Bone marrow smear.
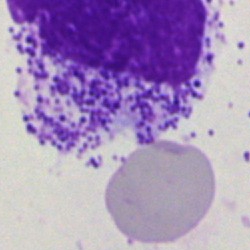

Cell at the center identified as an artefact.